Bone marrow aspirate smear
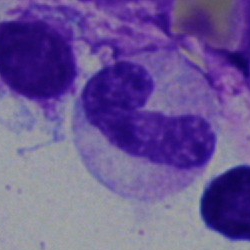
The morphological class is band neutrophil.